Bone marrow aspirate smear: 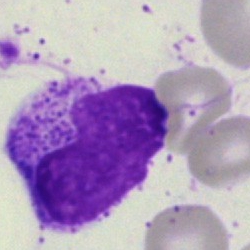

Artefact.